Single-cell crop · peripheral blood film.
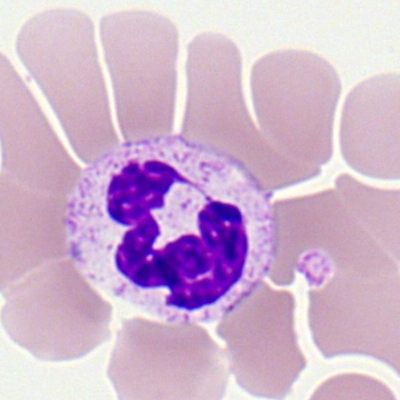

This is a polymorphonuclear neutrophil.